Bone marrow aspirate smear; 250 by 250 pixels — 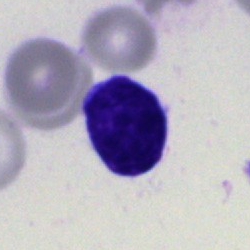 Morphology — blast cell.